Cell of interest centered in the field. Bone marrow aspirate smear — 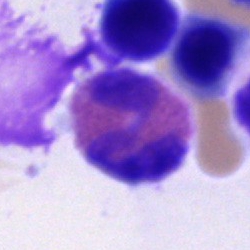 Specimen: bone marrow smear.
Cell: eosinophilic granulocyte.
Lineage: myeloid.